Bone marrow smear — 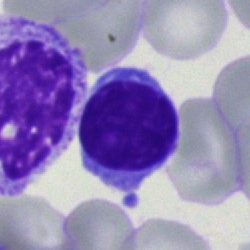

Morphological class — lymphocyte.